Bone marrow smear: 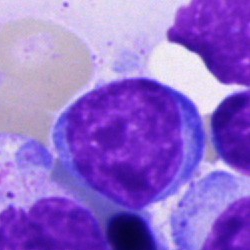
Cell type — lymphocyte.